Bone marrow aspirate smear:
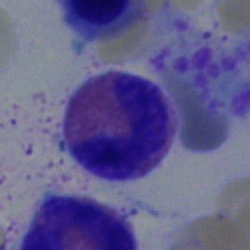Cell type = eosinophil.